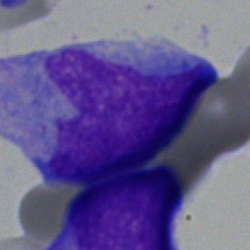
The cell is blast cell.